Peripheral blood film: 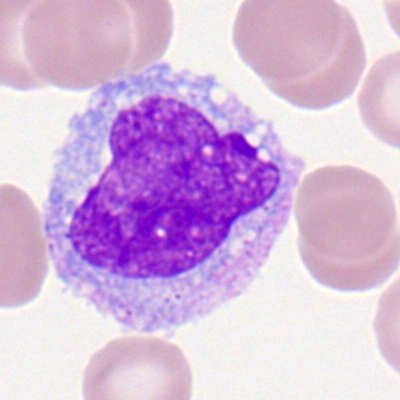
The cell shown is a monocyte.